Bone marrow aspirate smear. 40× objective, oil immersion:
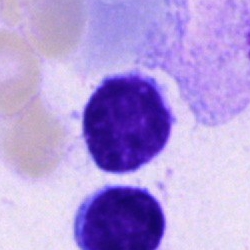Lymphocyte.